Bone marrow aspirate smear · cell of interest centered in the field · image size 250×250 — 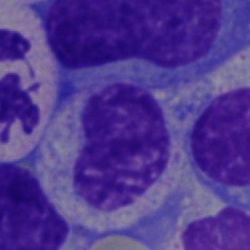Impression — metamyelocyte.